360×363 px. Peripheral blood film — 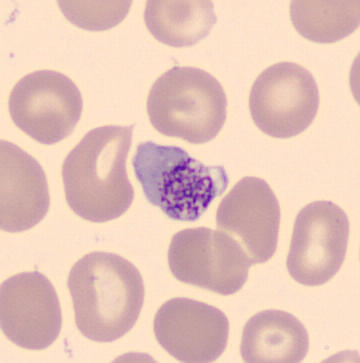
Morphological class = platelet (thrombocyte).